Peripheral blood film: 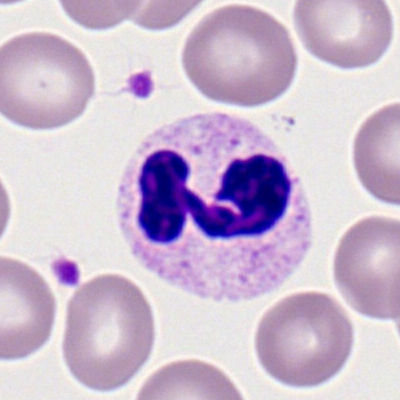

Specimen: peripheral blood smear.
Cell: neutrophil (segmented).
Lineage: myeloid.